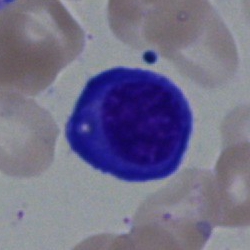The cell type is plasmacyte.